Bone marrow smear:
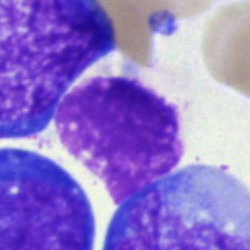 Q: What is shown here?
A: It is an artefact.